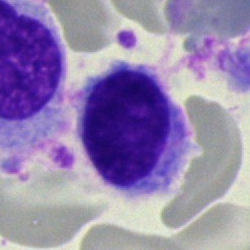Cell — lymphocyte.